Bone marrow aspirate smear · Pappenheim-stained · 250 by 250 pixels — 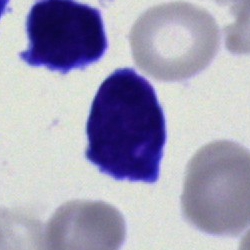Q: What cell is this?
A: A blast cell.